250×250 · bone marrow aspirate smear.
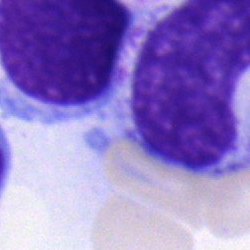

A metamyelocyte.